Cell of interest centered in the field; bone marrow smear; 40× objective, oil immersion.
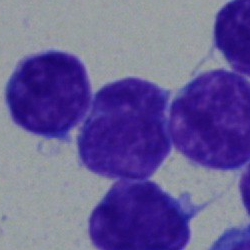

{"cell_type": "lymphocyte"}